Bone marrow smear — 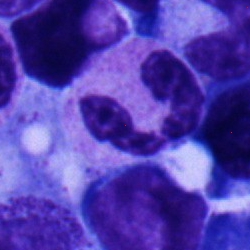 Cell at the center identified as a neutrophil (segmented).